40× objective, oil immersion. 250 by 250 pixels. Bone marrow aspirate smear:
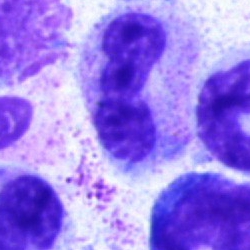

Q: What cell is this?
A: Neutrophil (band).